Bone marrow smear.
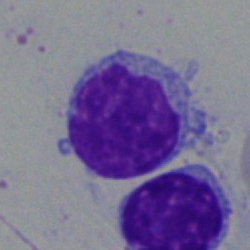

The cell type is lymphocyte.